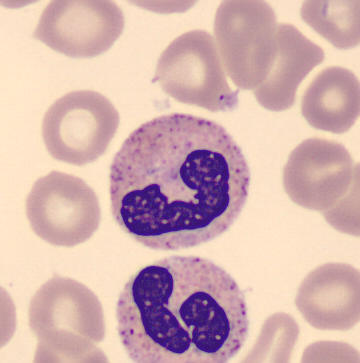

Identified as a neutrophil (band).
Peripheral blood film.